MGG-stained · field centered on one cell · bone marrow aspirate smear:
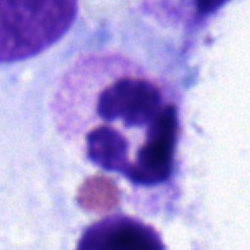
Q: Which cell type is shown here?
A: A segmented neutrophil.